Image size 250×250. Bone marrow aspirate smear. 40× oil immersion
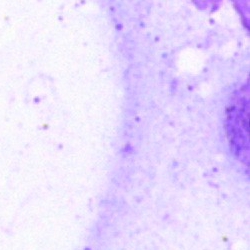

The cell shown is an artifact.